Cell of interest centered in the field. Bone marrow smear. May-Grünwald-Giemsa/Pappenheim stain: 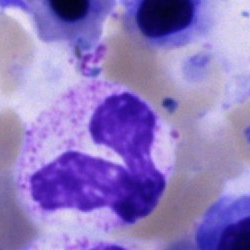
{"cell_type": "segmented neutrophil"}